Bone marrow smear — 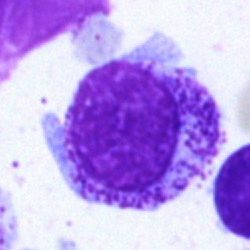 {"cell_type": "myelocyte", "lineage": "myeloid"}